Bone marrow smear; 40× objective, oil immersion:
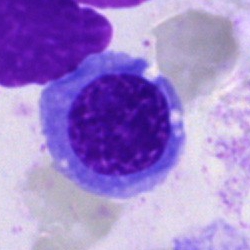
{"cell_type": "nucleated red blood cell", "lineage": "erythroid"}